Field centered on one cell · bone marrow smear
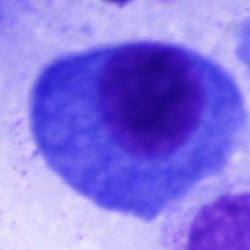
Showing a plasmacyte.